Bone marrow smear — 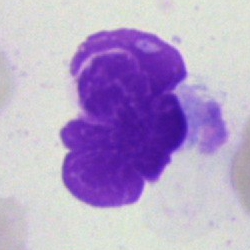 Specimen: bone marrow aspirate smear.
Classification: artifact.